Brightfield, 40× oil-immersion objective; bone marrow smear.
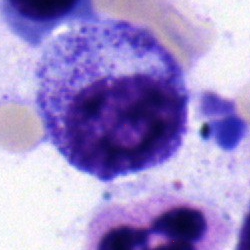Morphological class — myelocyte.